Bone marrow aspirate smear — 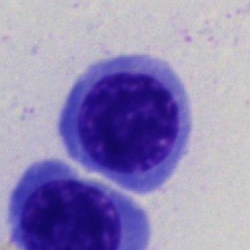Cell at the center identified as an erythroblast.